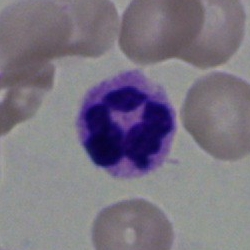 Q: What type of cell is this?
A: A neutrophil (segmented).